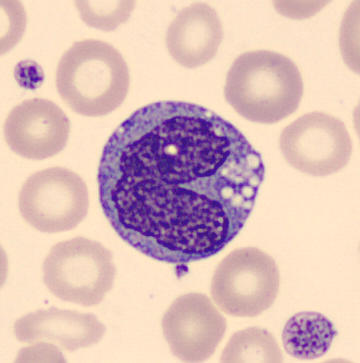

The cell shown is a monocyte.

Acquisition: Peripheral blood smear.